Bone marrow smear: 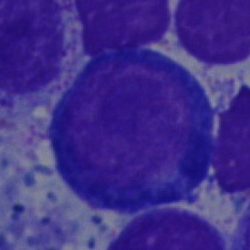

Classification = nucleated red cell.